Bone marrow smear. 40× oil immersion. May-Grünwald-Giemsa stain — 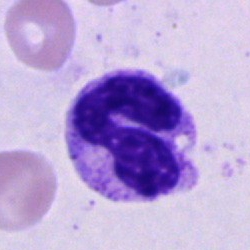 {"cell_type": "neutrophil (segmented)", "lineage": "myeloid"}